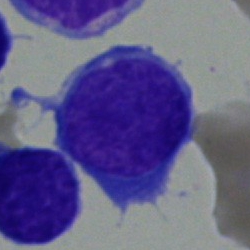 Cell — blast.